Brightfield microscopy, 40× oil immersion. Image size 250×250. Bone marrow smear:
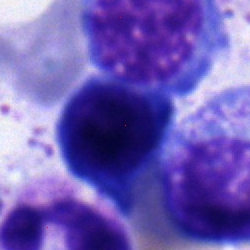

Q: Identify the cell.
A: This is a nucleated red blood cell.